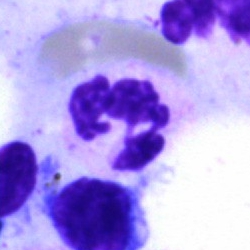

Q: What is the morphological classification of this cell?
A: This is a polymorphonuclear neutrophil.